Bone marrow aspirate smear:
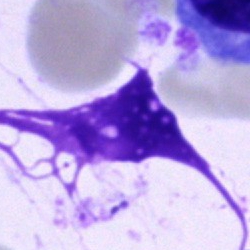Impression — artefact.